MGG-stained · bone marrow aspirate smear · cropped around one cell:
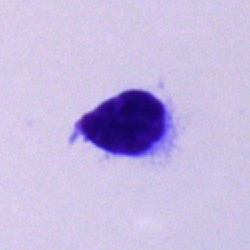 Cell type: lymphocyte.